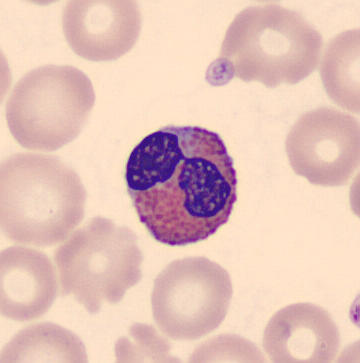
Q: What is this?
A: Eosinophilic granulocyte.